Bone marrow smear.
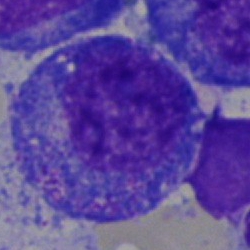 {"cell_type": "promyelocyte", "lineage": "myeloid"}